40× oil immersion; bone marrow aspirate smear — 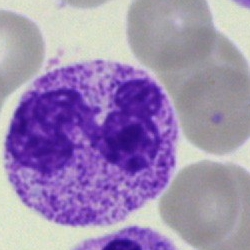 Morphology consistent with a segmented neutrophil.